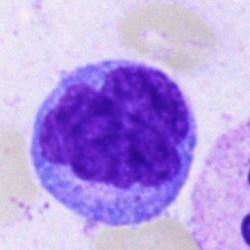 Cell type: monocyte.